Bone marrow aspirate smear · 250×250 px: 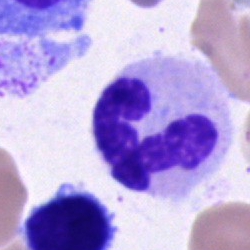
Morphology consistent with a segmented neutrophil.